Cropped around one cell. Bone marrow aspirate smear.
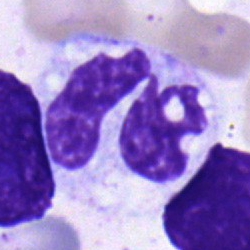This is a neutrophil (segmented).